Bone marrow aspirate smear
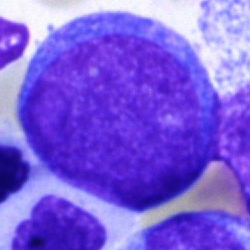

Morphology → blast.